250 by 250 pixels; bone marrow smear
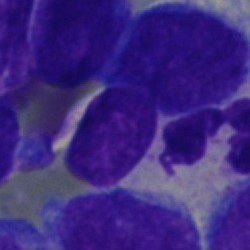Morphology consistent with a polymorphonuclear neutrophil.